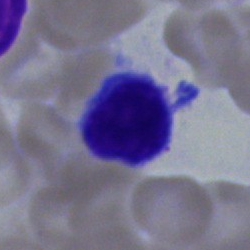

Cell type: lymphocyte.